Peripheral blood film:
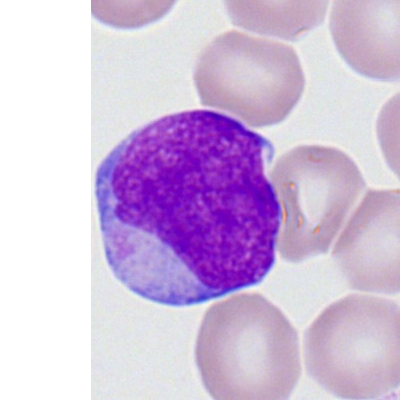

A myeloblast.